Bone marrow aspirate smear: 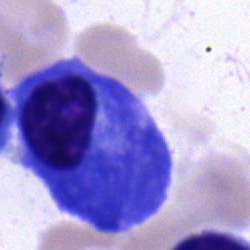 Classification = plasma cell.